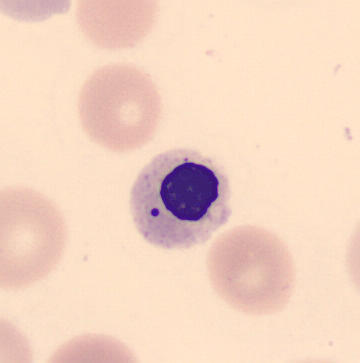
Preparation: Peripheral blood smear. Q: What cell is this?
A: Nucleated red blood cell.